Pappenheim-stained; image size 250×250; bone marrow aspirate smear
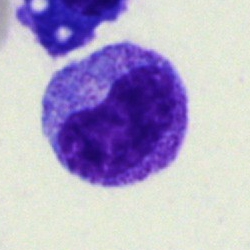 Morphological class: metamyelocyte.